Field centered on one cell · bone marrow smear: 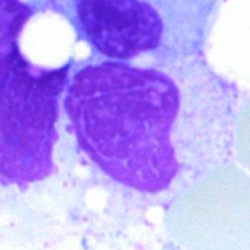

Morphology consistent with an artifact.